Cell of interest centered in the field; bone marrow smear.
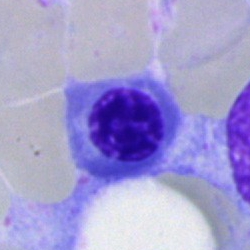 Cell type — normoblast.